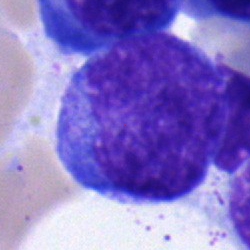

Single-cell crop from a bone marrow smear: progranulocyte.